Bone marrow smear · cell of interest centered in the field — 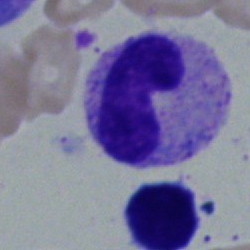The cell shown is a band neutrophil.